Bone marrow smear · 250 by 250 pixels — 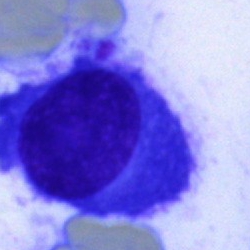The morphological class is plasma cell.